May-Grünwald-Giemsa stain · bone marrow smear.
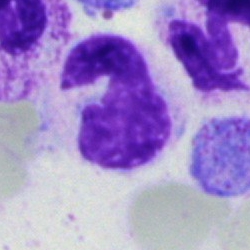
Morphology consistent with a stab cell.